250×250 px · brightfield microscopy, 40× oil immersion · bone marrow smear
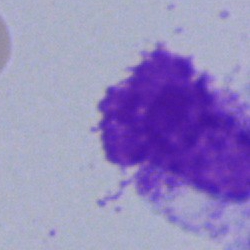Classification: artefact.